Bone marrow smear: 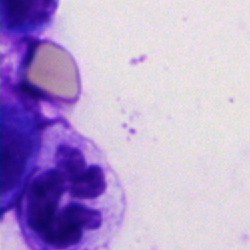
Q: Which cell type is shown here?
A: A polymorphonuclear neutrophil.